Bone marrow aspirate smear:
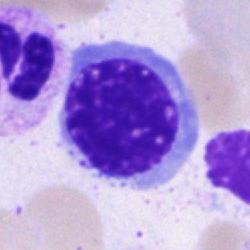

Impression — erythroblast.